Romanowsky-stained. Peripheral blood film — 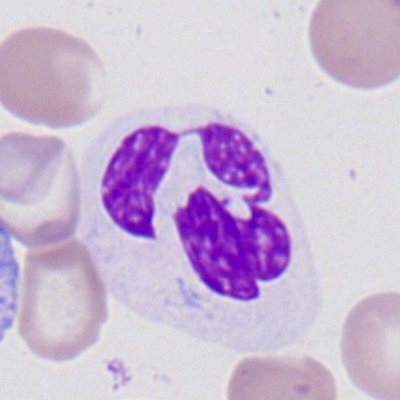
Showing a segmented neutrophil.